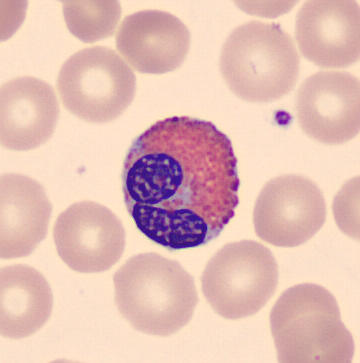Eosinophilic granulocyte.